Bone marrow aspirate smear
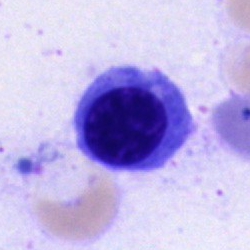
Cell = erythroblast.